May-Grünwald-Giemsa stain; bone marrow smear
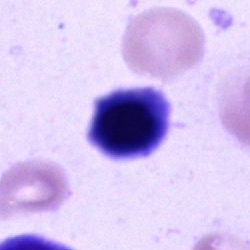

The cell is normoblast.